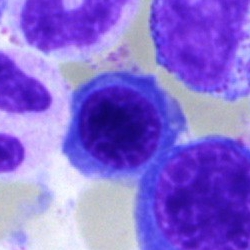

Q: What is shown here?
A: This is an erythroblast.